Peripheral blood film. Romanowsky-type stain:
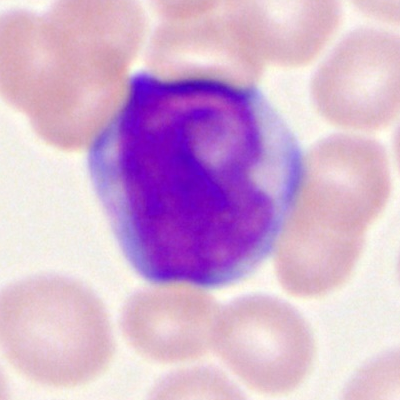

Q: What cell is this?
A: This is a myeloblast.